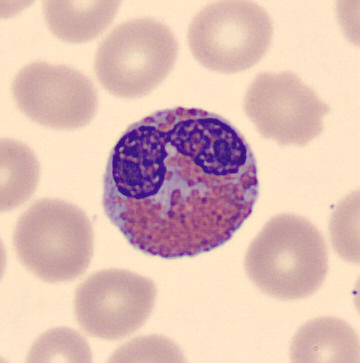Q: Which cell type is shown here?
A: This is an eosinophilic granulocyte. Preparation: CellaVision DM96 digital cell image. Peripheral blood smear. Field centered on one cell.